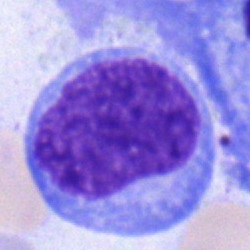Morphology consistent with a blast.